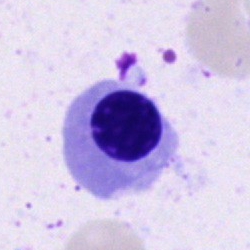Morphological class = normoblast.